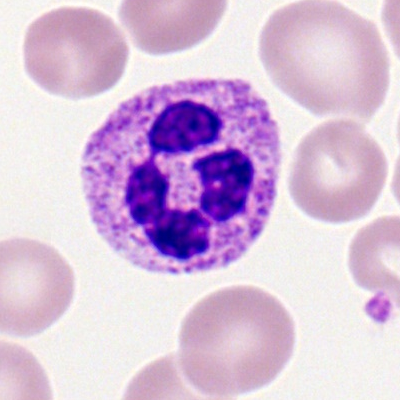 A segmented neutrophil on a peripheral blood smear.